Bone marrow aspirate smear; MGG-stained: 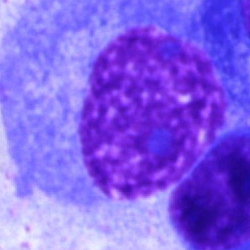
This is a plasma cell.